Peripheral blood film — 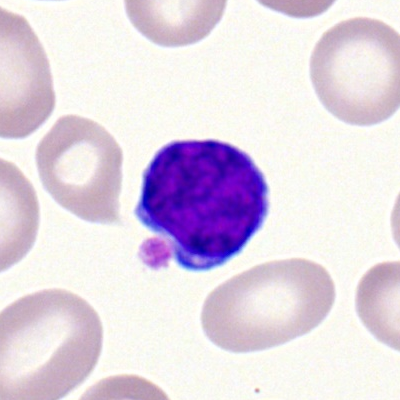
Morphology consistent with a typical lymphocyte.